Bone marrow aspirate smear. Brightfield, 40× oil-immersion objective
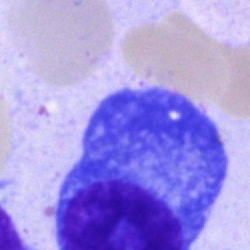 This is a plasmacyte.